Peripheral blood smear. 400×400 px. Romanowsky-type stain: 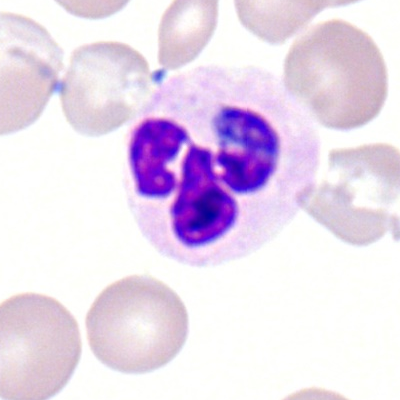 The cell shown is a neutrophil (segmented).